Bone marrow aspirate smear; MGG-stained: 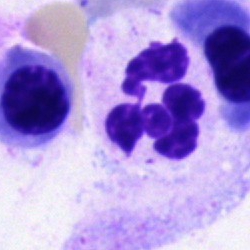
A polymorphonuclear neutrophil.